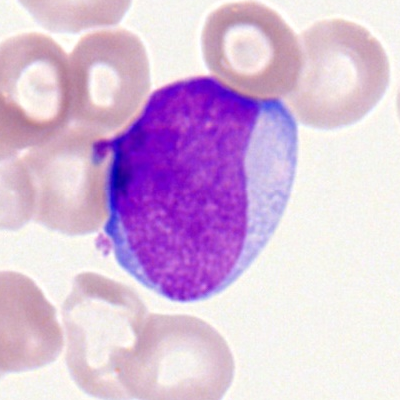

Myeloid blast.